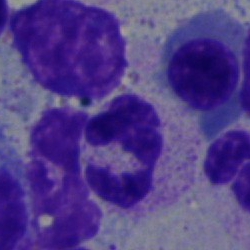The cell type is segmented neutrophil.